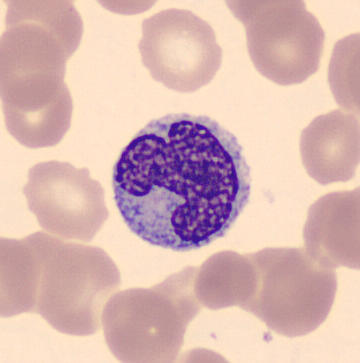
Q: What is the morphological classification of this cell?
A: It is a monocyte.